Pappenheim-stained; bone marrow aspirate smear — 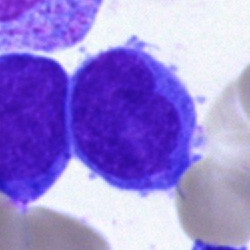
Showing a blast cell.